Bone marrow smear — 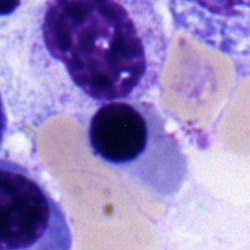 A nucleated red blood cell.